Bone marrow smear — 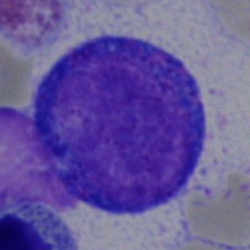
This is a progranulocyte.